Peripheral blood smear.
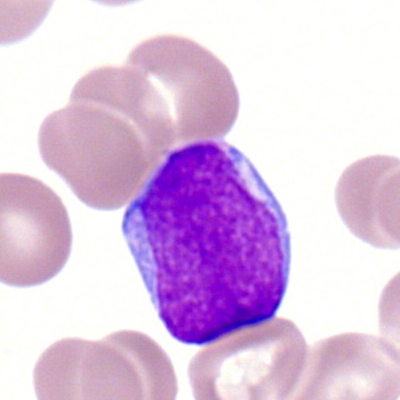
Myeloblast.